Bone marrow smear.
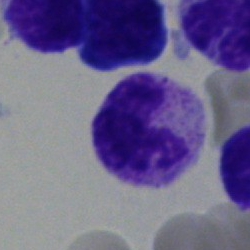{"cell_type": "band neutrophil"}